40× oil immersion · bone marrow smear
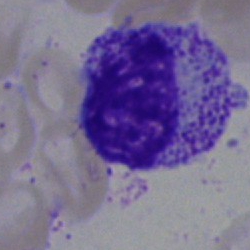A myelocyte.